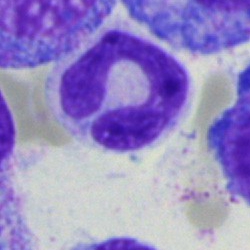

Classification = band neutrophil.